Peripheral blood film.
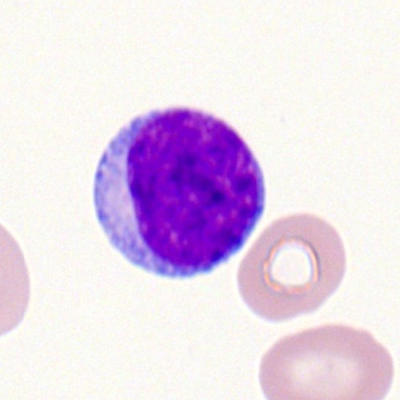 Cell: typical lymphocyte.